Bone marrow smear — 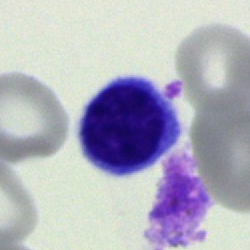
This is a lymphocyte.